Bone marrow smear · MGG-stained
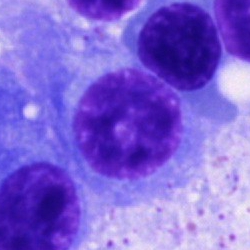

This is a plasmacyte.